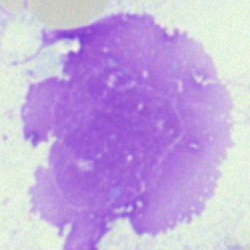The cell shown is an artefact.